Bone marrow aspirate smear:
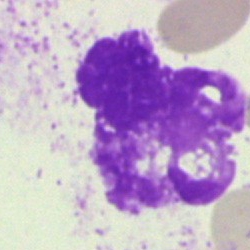

Cell type = artifact.